Bone marrow aspirate smear · field centered on one cell · 250 by 250 pixels.
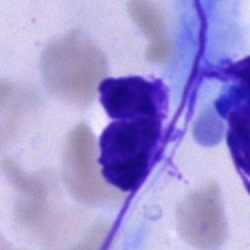 Q: What is shown here?
A: Artefact.